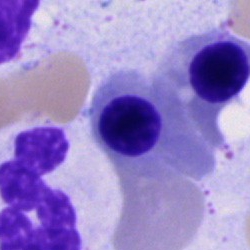

A normoblast.